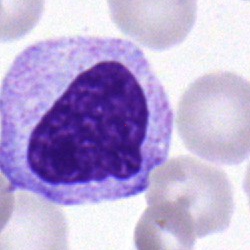
The cell type is myelocyte.